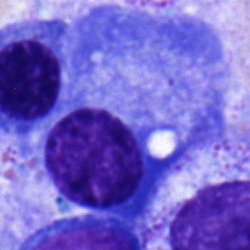

Cell = plasma cell.